400×400 px; peripheral blood smear.
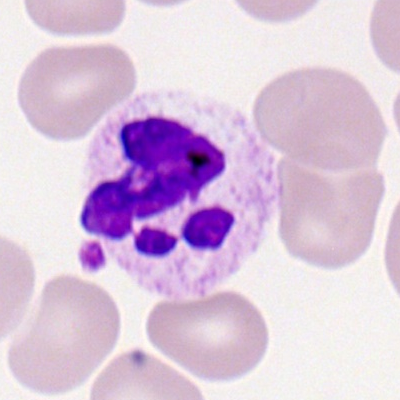 Morphology consistent with a segmented neutrophil.